Bone marrow smear; 250 by 250 pixels: 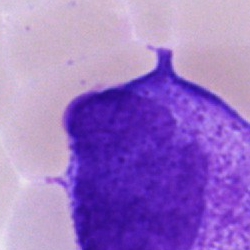 Impression — blast.